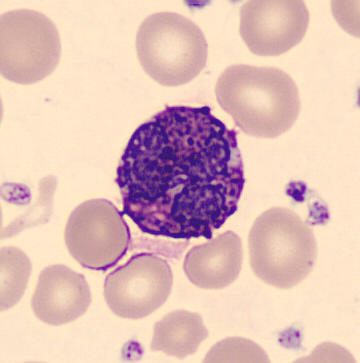

360×363 px · May-Grünwald-Giemsa-stained.
Specimen: peripheral blood film.
Classification: basophilic granulocyte.